Bone marrow smear
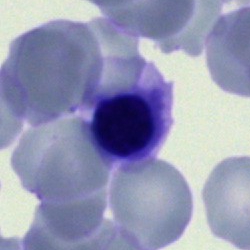
Specimen: bone marrow aspirate smear.
Cell type: nucleated red cell.
Lineage: erythroid.